Bone marrow smear.
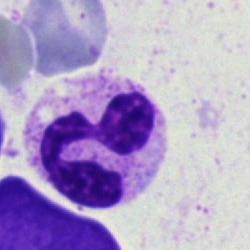
Q: Which cell type is shown here?
A: It is a polymorphonuclear neutrophil.